Bone marrow aspirate smear · cropped around one cell
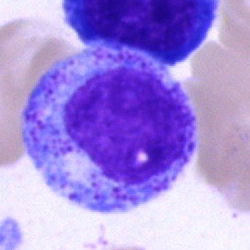
Q: What type of cell is this?
A: Promyelocyte.